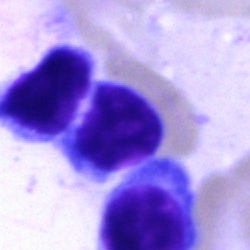Impression — lymphocyte.